Bone marrow aspirate smear; cell of interest centered in the field: 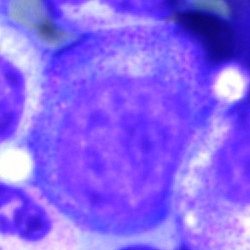

The cell shown is a progranulocyte.